250×250; field centered on one cell; bone marrow smear:
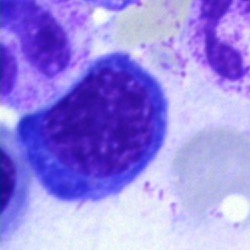
Q: What is shown here?
A: A nucleated red blood cell.